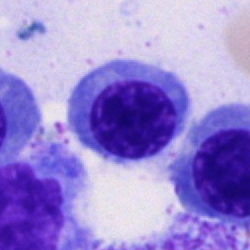

A normoblast on a bone marrow smear.